Peripheral blood smear; Romanowsky stain; 100× objective, oil immersion.
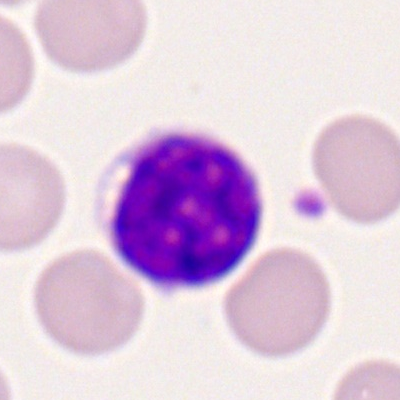

Morphology consistent with a typical lymphocyte.